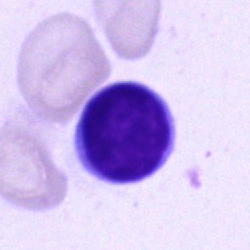

Cell type — lymphocyte.